Bone marrow aspirate smear:
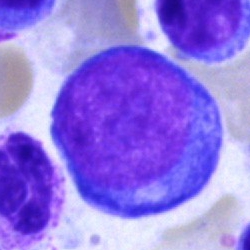
Q: What type of cell is this?
A: It is a proerythroblast.